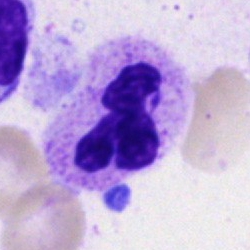
Q: What is shown here?
A: It is a segmented neutrophil.